Bone marrow smear · Pappenheim-stained
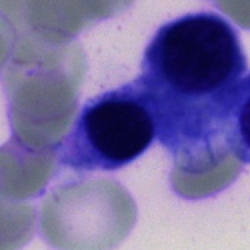The classification is normoblast.